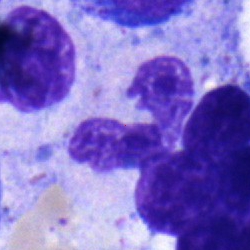Bone marrow aspirate smear, cell at the center — neutrophil (band).